40× objective, oil immersion; bone marrow smear: 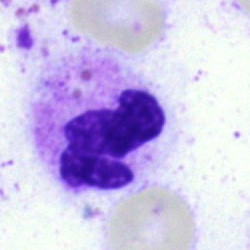

A neutrophil (segmented).